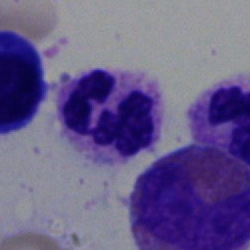
Neutrophil (segmented).